Image size 250×250; bone marrow aspirate smear — 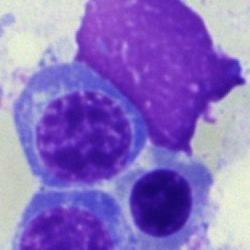
The cell type is erythroblast.